MGG-stained · bone marrow smear
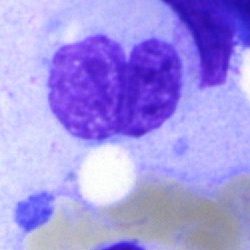 Cell — artifact.